250 by 250 pixels. Bone marrow smear
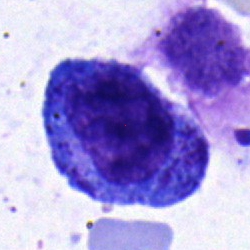
Specimen: bone marrow aspirate smear.
Cell: progranulocyte.
Lineage: myeloid.